Bone marrow aspirate smear. May-Grünwald-Giemsa stain.
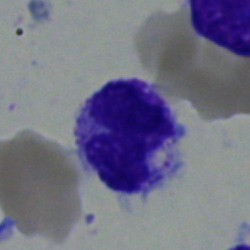

Neutrophil (segmented).